Peripheral blood smear: 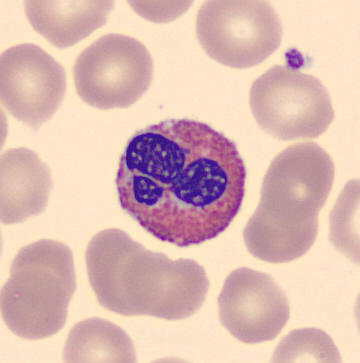 Cell type = eosinophil.